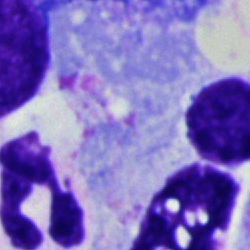

The cell shown is an artefact.